Bone marrow aspirate smear
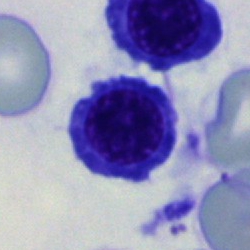Q: Identify the cell.
A: It is a nucleated red blood cell.